Bone marrow smear · cell of interest centered in the field — 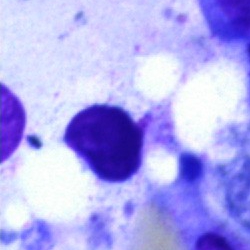
Q: What is shown here?
A: This is an artefact.